Peripheral blood film. Cell of interest centered in the field. Romanowsky-stained:
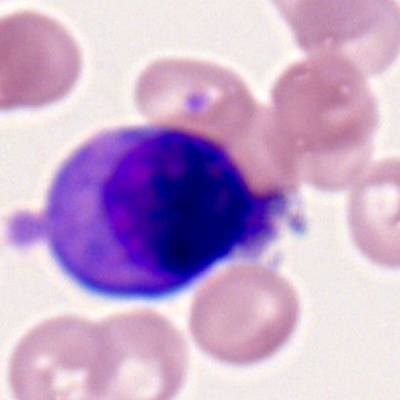
Specimen: peripheral blood film.
Cell: myeloid blast.